Bone marrow aspirate smear; image size 250×250:
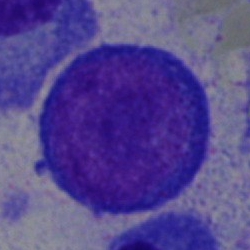 Classification — pronormoblast.